Bone marrow smear.
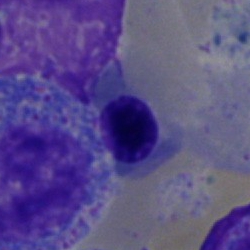 Q: What cell is this?
A: This is a normoblast.